Field centered on one cell; May-Grünwald-Giemsa stain; bone marrow smear — 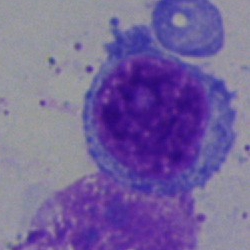

Cell at the center identified as a blast.